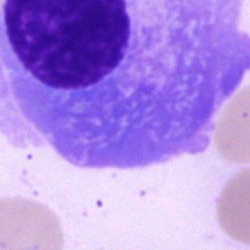

The cell is plasma cell.